Field centered on one cell · bone marrow smear
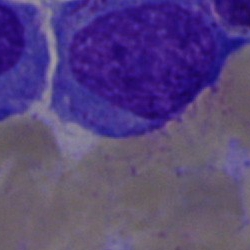This is a blast.